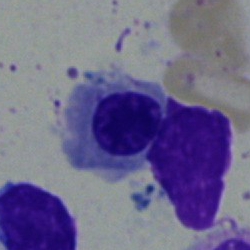The classification is nucleated red blood cell.